MGG-stained. Bone marrow smear. 40× oil immersion
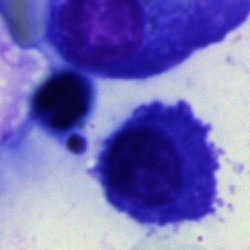
Specimen: bone marrow smear.
Cell type: nucleated red cell.